May-Grünwald-Giemsa/Pappenheim stain · bone marrow aspirate smear
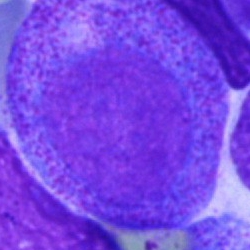
Morphology consistent with a promyelocyte.